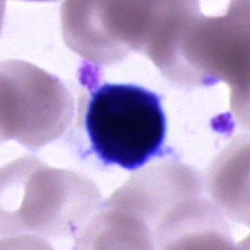 Showing an unidentifiable cell.